May-Grünwald-Giemsa stain; bone marrow smear:
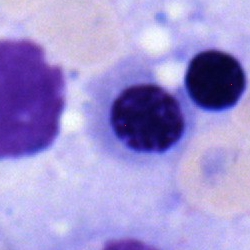
The morphological class is erythroblast.